250×250 px; bone marrow smear; MGG-stained.
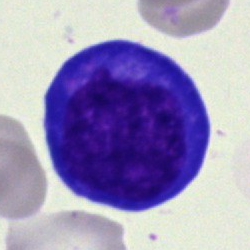Showing a nucleated red cell.